Image size 250×250 · bone marrow smear · Pappenheim-stained — 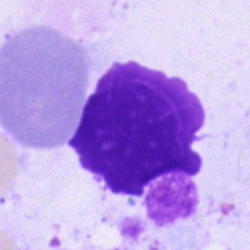An artifact.